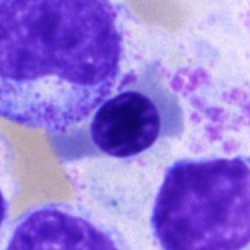

This is a nucleated red blood cell.